Peripheral blood film — 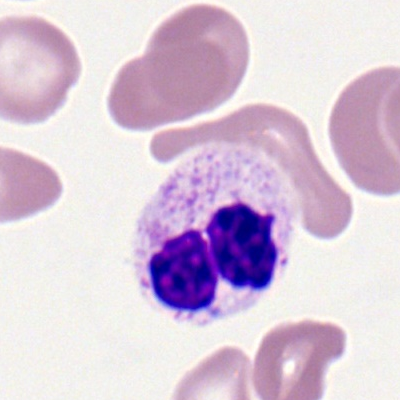
Morphological class: segmented neutrophil.